Bone marrow aspirate smear:
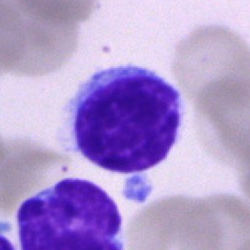

Cell type — lymphocyte.